Bone marrow aspirate smear:
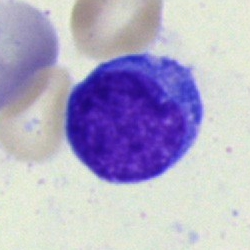

Cell type — lymphocyte.